May-Grünwald-Giemsa/Pappenheim stain · bone marrow smear.
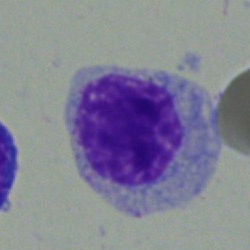

Cell type = myelocyte.